Bone marrow aspirate smear; 250×250 px; cropped around one cell: 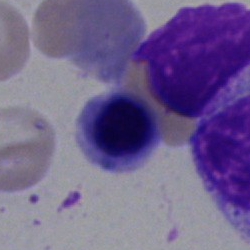 The cell is normoblast.